Bone marrow smear: 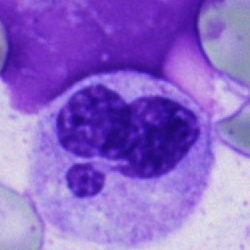
Morphological class: polymorphonuclear neutrophil.